360×363 · CellaVision DM96 digital cell image · peripheral blood smear.
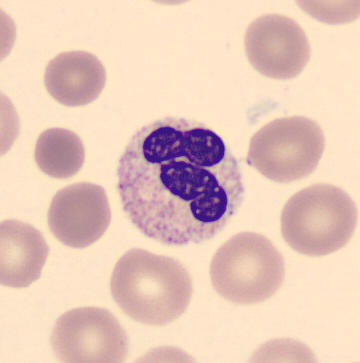

The cell is band neutrophil.